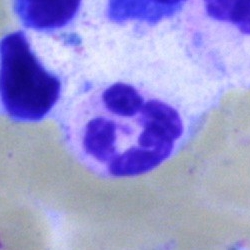

{"cell_type": "neutrophil (segmented)"}